Bone marrow aspirate smear — 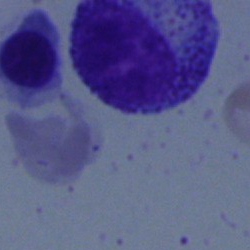

Specimen: bone marrow smear.
Morphological class: myelocyte.
Lineage: myeloid.